Bone marrow smear · single-cell crop · brightfield microscopy, 40× oil immersion: 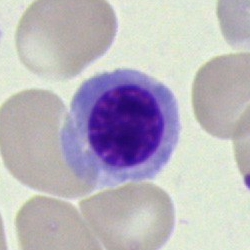 Normoblast.